Bone marrow aspirate smear
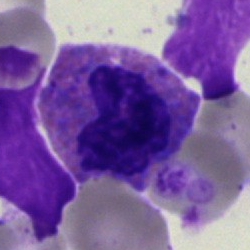 This is an eosinophil.